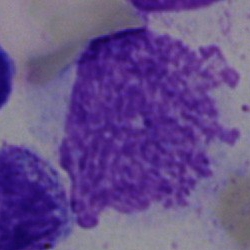
Artifact.